MGG-stained · 40× oil immersion · bone marrow aspirate smear — 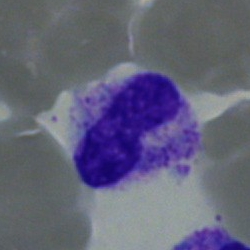

Specimen: bone marrow aspirate smear.
Classification: neutrophil (band).
Lineage: myeloid.